Bone marrow aspirate smear: 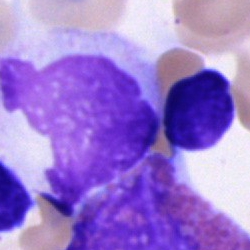 Morphology consistent with an unidentifiable cell.